Bone marrow smear — 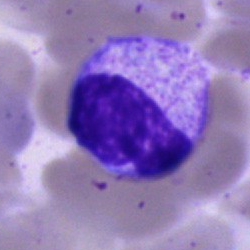 An unidentifiable cell.